Peripheral blood smear.
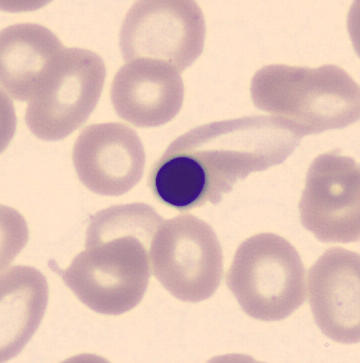

Cell type = normoblast.